Pappenheim-stained; bone marrow aspirate smear:
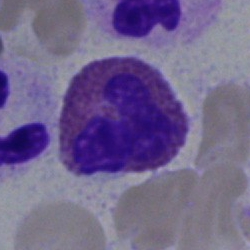The cell is eosinophil.